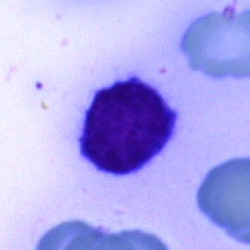{"cell_type": "lymphocyte", "lineage": "lymphoid"}